Bone marrow aspirate smear
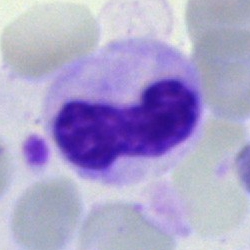

{"cell_type": "band-form neutrophil", "lineage": "myeloid"}